250 by 250 pixels · bone marrow aspirate smear · brightfield, 40× oil-immersion objective.
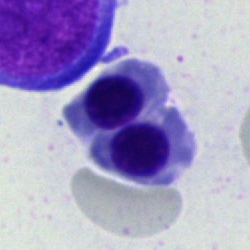The classification is normoblast.